Bone marrow smear.
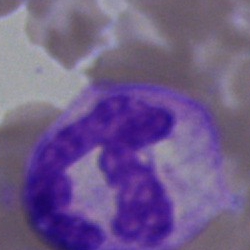

Cell at the center identified as a polymorphonuclear neutrophil.